Bone marrow aspirate smear.
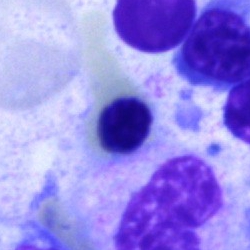

Morphology — nucleated red blood cell.